Bone marrow aspirate smear.
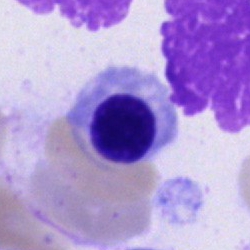

{"cell_type": "nucleated red blood cell", "lineage": "erythroid"}